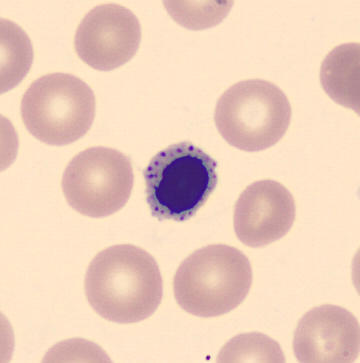

The cell shown is an erythroblast.